Bone marrow aspirate smear.
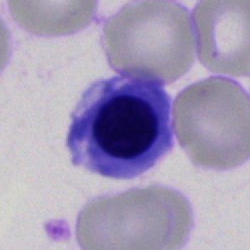

Specimen: bone marrow aspirate smear.
Classification: erythroblast.
Lineage: erythroid.